Bone marrow aspirate smear: 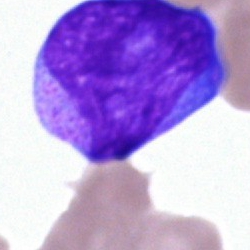Specimen: bone marrow smear.
Cell type: blast.